Bone marrow smear — 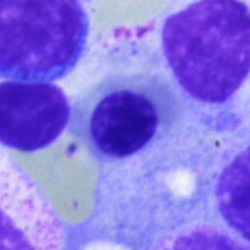 Specimen: bone marrow smear.
Cell type: nucleated red cell.
Lineage: erythroid.